250 by 250 pixels. Bone marrow aspirate smear:
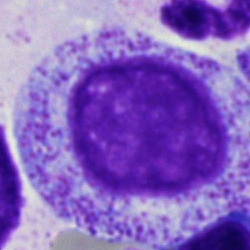 Myelocyte.